Bone marrow smear · 250 by 250 pixels:
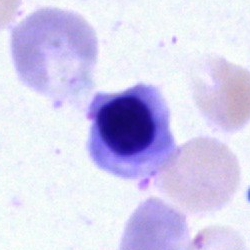 A nucleated red blood cell.